Bone marrow aspirate smear.
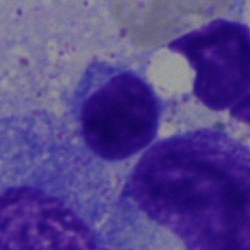Cell: lymphocyte.